Bone marrow smear; image size 250×250
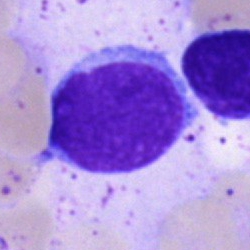 Q: Identify the cell.
A: Blast cell.